May-Grünwald-Giemsa stain · 250×250 · bone marrow smear: 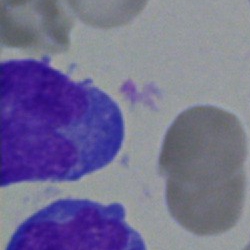Morphology — blast.